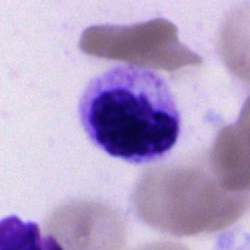
The morphological class is neutrophil (segmented).